Bone marrow smear — 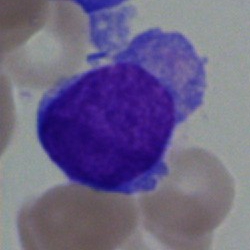

Impression → blast cell.